Bone marrow aspirate smear
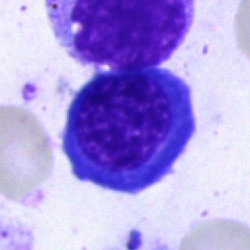Showing a nucleated red cell.